Bone marrow aspirate smear; May-Grünwald-Giemsa/Pappenheim stain: 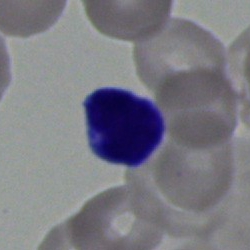
Lymphocyte.